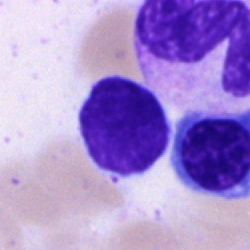 {"cell_type": "lymphocyte", "lineage": "lymphoid"}